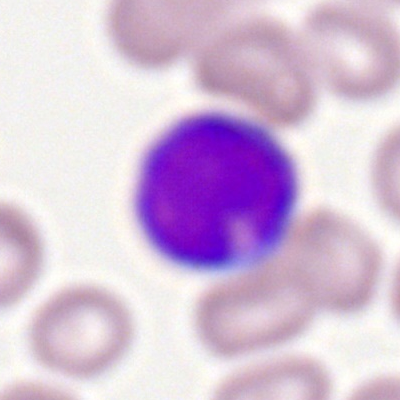
Specimen: peripheral blood film.
Cell type: myeloid blast.
Lineage: myeloid.